Bone marrow smear
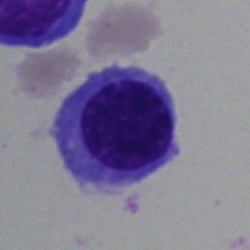Classification: nucleated red cell.